250 by 250 pixels. Bone marrow smear:
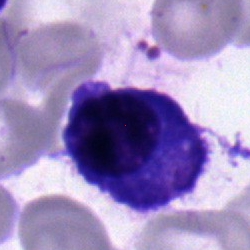 Q: Identify the cell.
A: This is a plasmacyte.